Peripheral blood smear
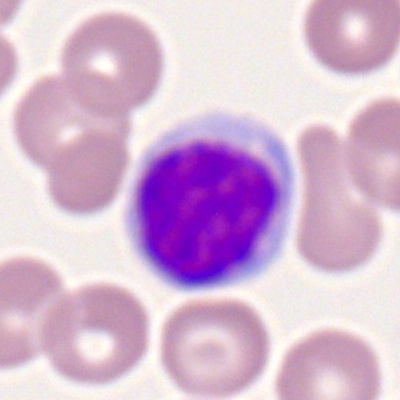
Morphology consistent with a lymphocyte.